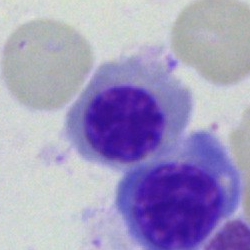 The morphological class is nucleated red cell.